Brightfield, 40× oil-immersion objective; bone marrow smear; single-cell crop: 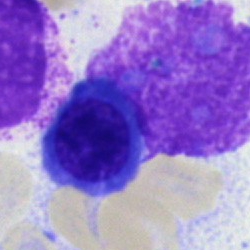A normoblast.